Bone marrow aspirate smear · 40× objective, oil immersion
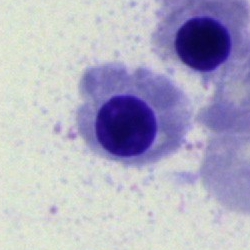 Cell — nucleated red blood cell.